400×400 px · Romanowsky stain · peripheral blood film: 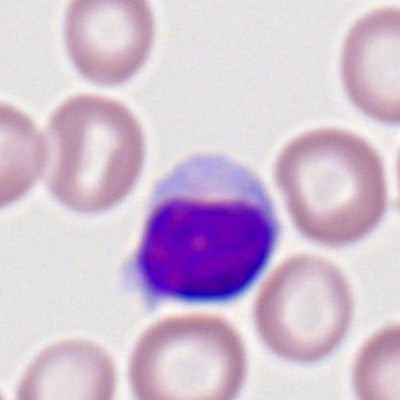

Classification — typical lymphocyte.